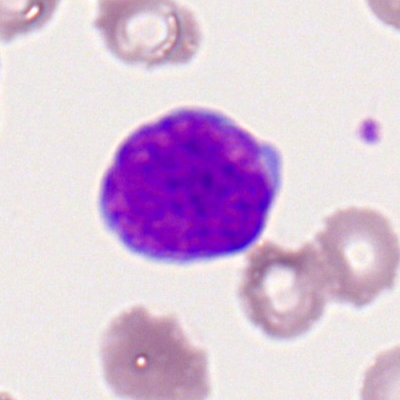Classification: myeloid blast.